Bone marrow smear: 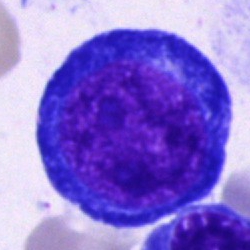

Morphological class: proerythroblast.